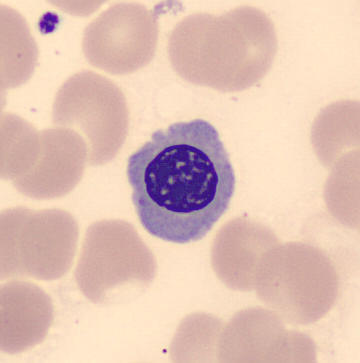

A normoblast.